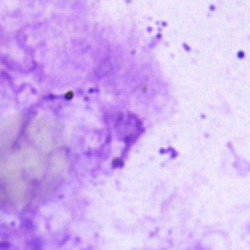 An artefact.